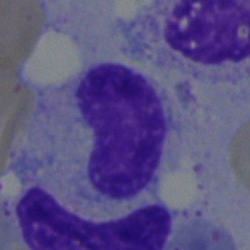 Specimen: bone marrow aspirate smear.
Morphological class: neutrophil (band).